Field centered on one cell. Peripheral blood film
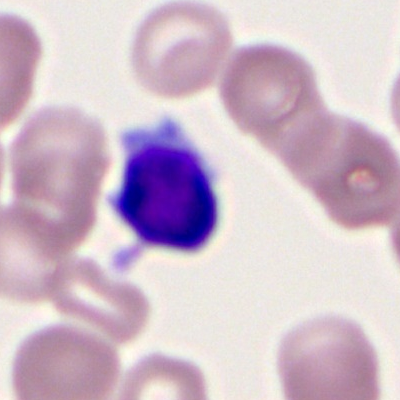

Cell at the center identified as a typical lymphocyte.